Bone marrow smear.
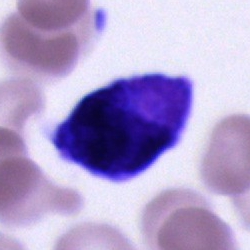

An unidentifiable cell.